250 by 250 pixels; 40× oil immersion; bone marrow aspirate smear
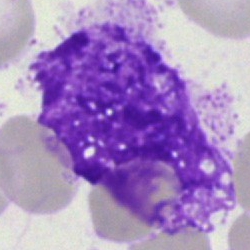 {"cell_type": "artefact"}